Bone marrow smear · MGG-stained:
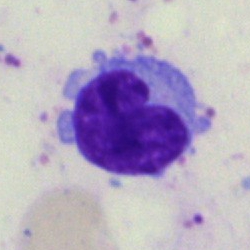

Impression → lymphocyte.